Single-cell crop; peripheral blood smear.
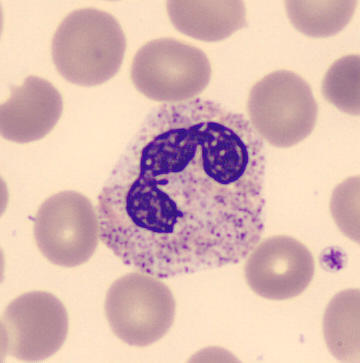

Cell type: segmented neutrophil.